Bone marrow aspirate smear.
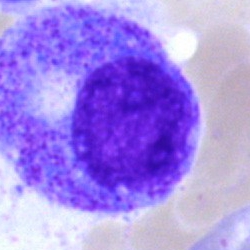
Specimen: bone marrow aspirate smear.
Cell: promyelocyte.
Lineage: myeloid.